Bone marrow aspirate smear:
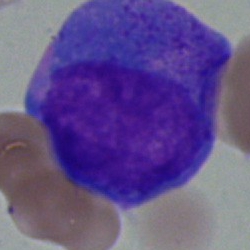
Cell type: progranulocyte.